Bone marrow smear.
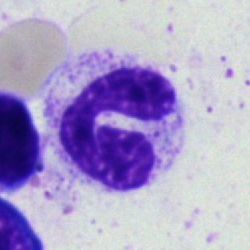
Morphological class: segmented neutrophil.